Bone marrow aspirate smear:
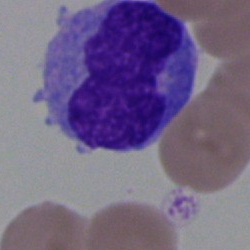

This is a monocyte.